Bone marrow aspirate smear:
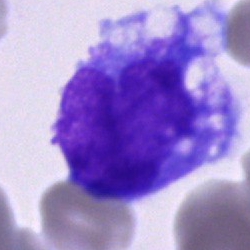 Q: Identify the cell.
A: It is a monocyte.